Peripheral blood smear: 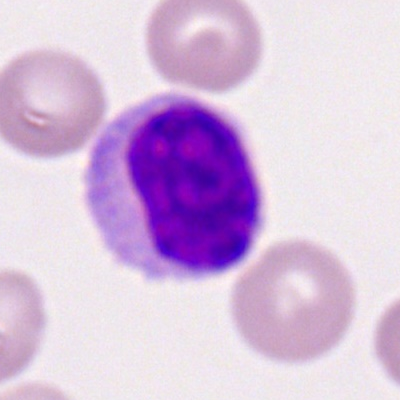 {"cell_type": "lymphocyte"}